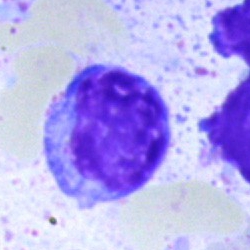
A lymphocyte on a bone marrow smear.